40× objective, oil immersion · Pappenheim-stained · bone marrow smear:
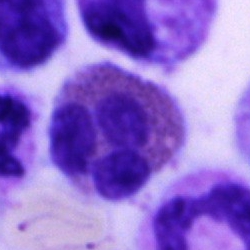
The morphological class is eosinophil.